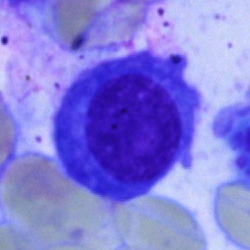 Plasma cell.